Cropped around one cell; bone marrow smear:
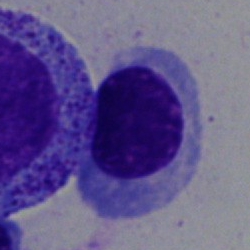 Morphology — nucleated red blood cell.